Bone marrow aspirate smear — 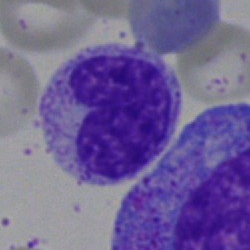
{"cell_type": "metamyelocyte"}